Peripheral blood smear:
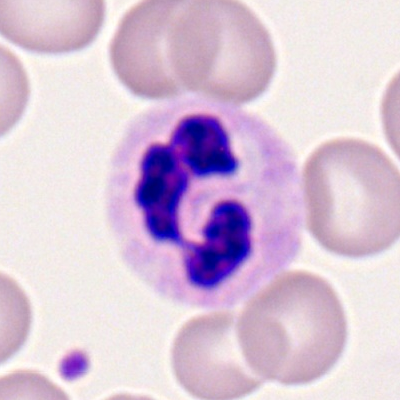
Segmented neutrophil.